Cell of interest centered in the field; bone marrow aspirate smear — 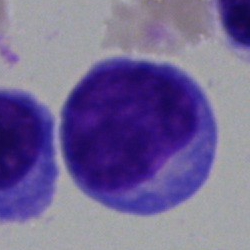
Cell — blast cell.